Peripheral blood film: 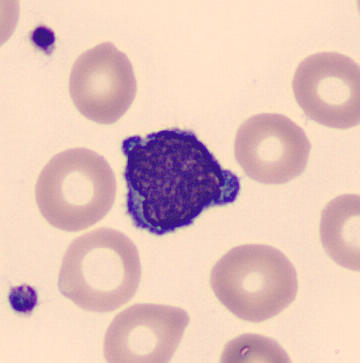Identified as a lymphocyte.